Bone marrow aspirate smear.
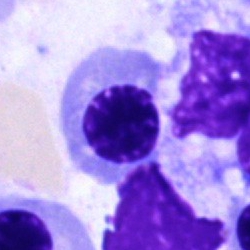
Classification — nucleated red cell.